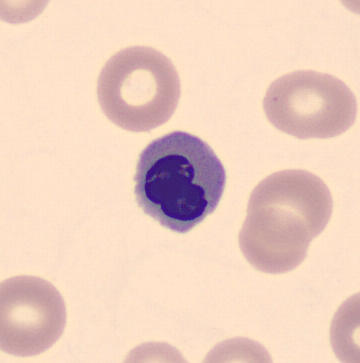Specimen: peripheral blood smear.
Cell: normoblast.
Lineage: erythroid.